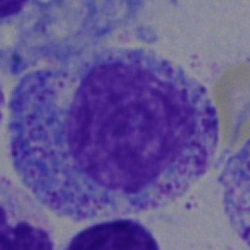 Cell type = progranulocyte.